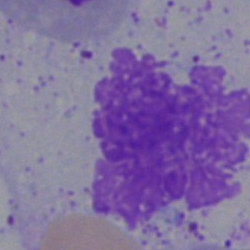Artefact.